Bone marrow smear.
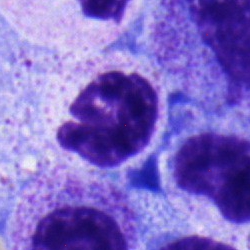 Morphology consistent with a polymorphonuclear neutrophil.